Bone marrow smear:
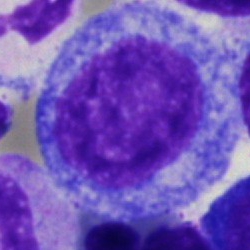Q: Which cell type is shown here?
A: Promyelocyte.